Bone marrow aspirate smear.
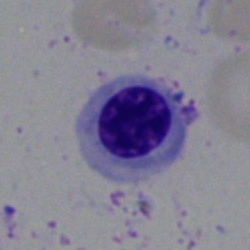Morphology → nucleated red cell.